Bone marrow aspirate smear
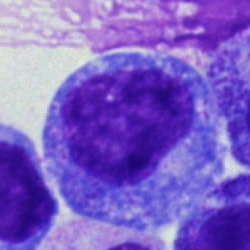
Cell type = progranulocyte.